Bone marrow smear: 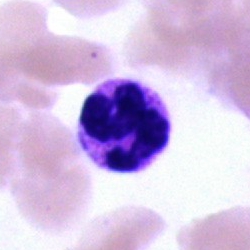

Morphological class = polymorphonuclear neutrophil.